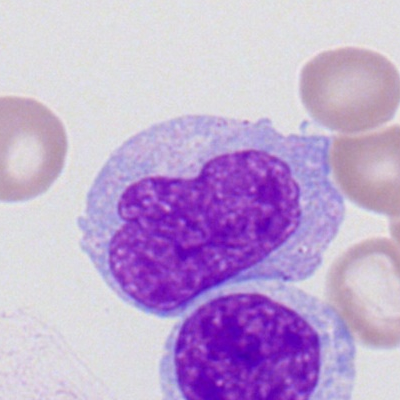

Cell type = monocyte.